Bone marrow smear
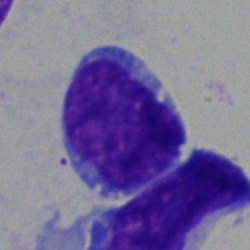Q: What is shown here?
A: This is a blast.